250 by 250 pixels. Bone marrow aspirate smear.
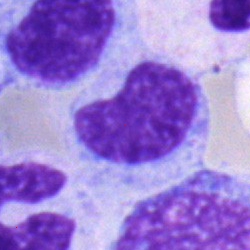
Q: What is the morphological classification of this cell?
A: It is a metamyelocyte.